Bone marrow smear: 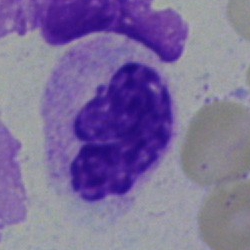
Specimen: bone marrow aspirate smear.
Morphological class: band neutrophil.
Lineage: myeloid.